Bone marrow aspirate smear.
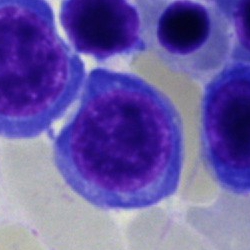Showing a nucleated red cell.